Pappenheim-stained. Bone marrow smear — 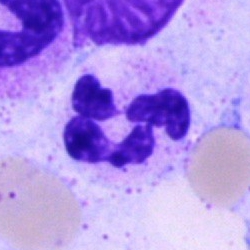

Q: What type of cell is this?
A: Segmented neutrophil.